Bone marrow aspirate smear — 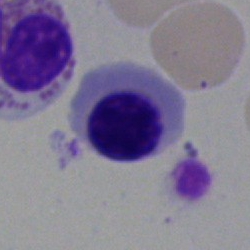 This is an erythroblast.